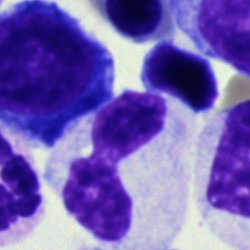
Morphological class — segmented neutrophil.